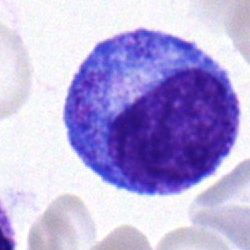Q: Which cell type is shown here?
A: This is a promyelocyte.